Bone marrow smear
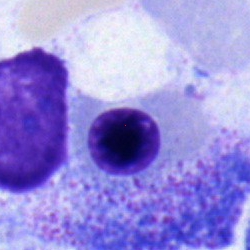
Q: Which cell type is shown here?
A: It is a nucleated red cell.